Bone marrow aspirate smear:
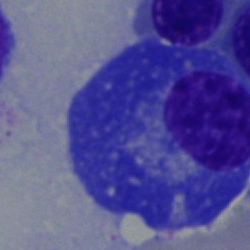
Q: What is shown here?
A: A plasmacyte.